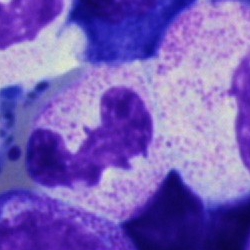
Specimen: bone marrow smear.
Cell: segmented neutrophil.